Bone marrow aspirate smear — 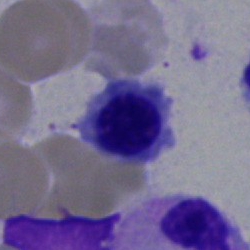
This is a normoblast.